Bone marrow aspirate smear:
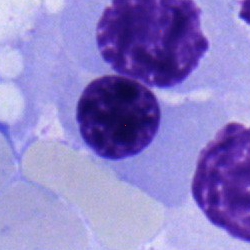 Q: What type of cell is this?
A: Erythroblast.